Peripheral blood smear · CellaVision DM96.
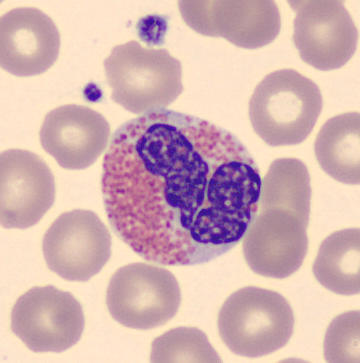
Eosinophil.